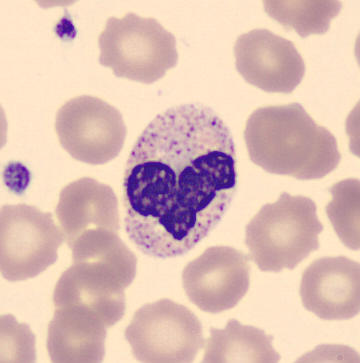

Showing a segmented neutrophil.

Field centered on one cell. MGG stain. Peripheral blood smear.